Bone marrow smear.
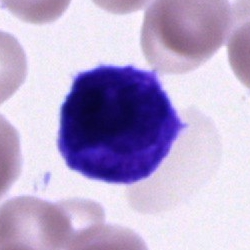 Cell type — unidentifiable cell.